Bone marrow aspirate smear — 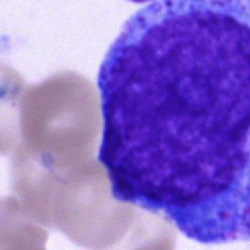 Q: What cell is this?
A: A progranulocyte.